Peripheral blood smear.
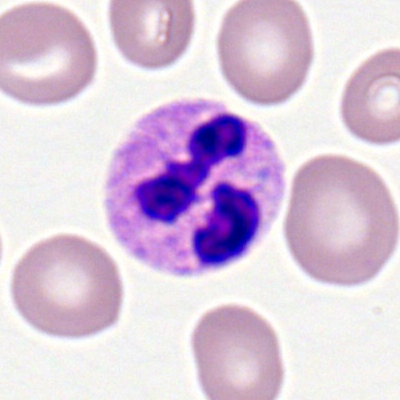

A segmented neutrophil.